Bone marrow smear — 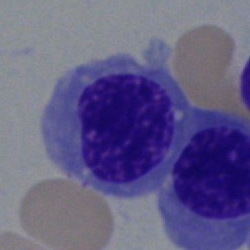 Cell type: nucleated red blood cell.